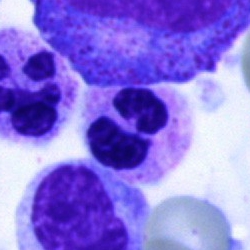Morphology consistent with a segmented neutrophil.